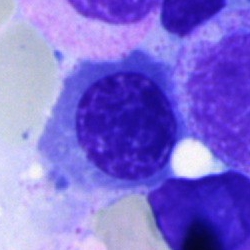

Morphological class = nucleated red cell.